Bone marrow aspirate smear. Single-cell crop:
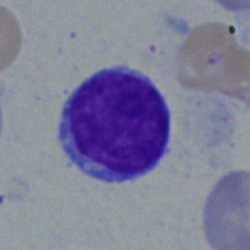

Q: What is shown here?
A: Lymphocyte.